May-Grünwald-Giemsa/Pappenheim stain. Bone marrow smear
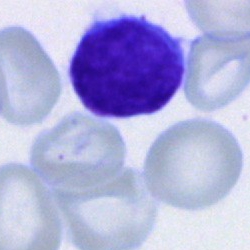Q: What is the morphological classification of this cell?
A: A lymphocyte.